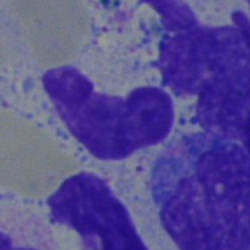The cell shown is a neutrophil (band).